Peripheral blood smear; 100× oil immersion; 400×400.
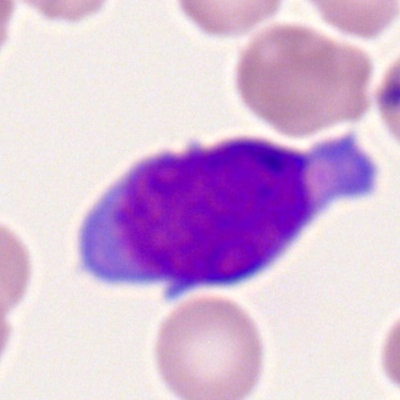
Classification = myeloblast.